250×250 px · bone marrow aspirate smear · 40× objective, oil immersion — 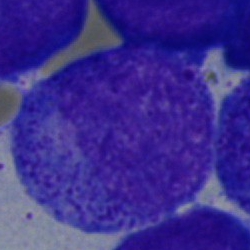Morphology — promyelocyte.